Peripheral blood film:
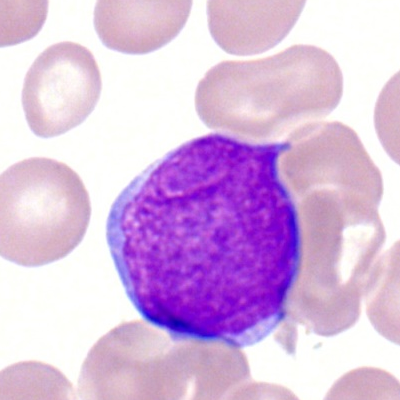 Classification — myeloid blast.